Bone marrow aspirate smear; cropped around one cell.
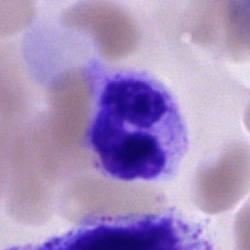Cell = stab cell.